Bone marrow aspirate smear; 40× oil immersion; 250 by 250 pixels
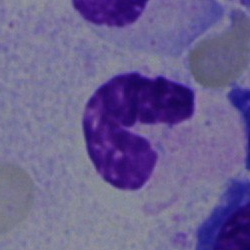

Specimen: bone marrow aspirate smear.
Cell type: neutrophil (band).